Bone marrow aspirate smear; single-cell crop
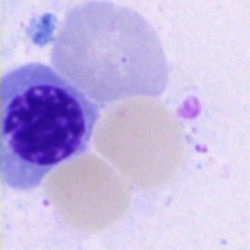

Erythroblast.